Bone marrow smear. May-Grünwald-Giemsa stain — 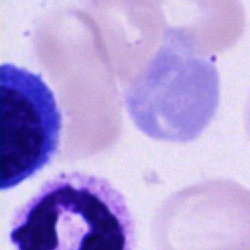

Impression → unidentifiable cell.